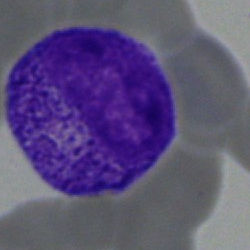

Myelocyte.